Cropped around one cell; bone marrow smear.
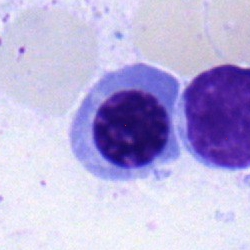
The cell shown is a normoblast.